Bone marrow smear · May-Grünwald-Giemsa stain:
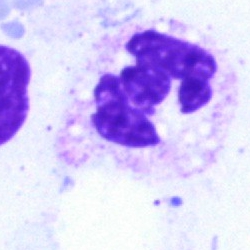

Q: Which cell type is shown here?
A: Polymorphonuclear neutrophil.